Peripheral blood film — 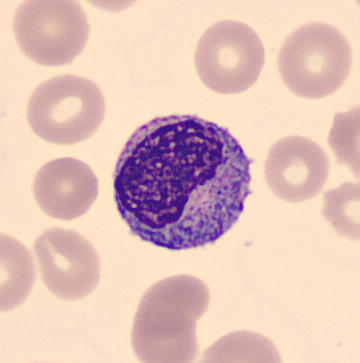

Morphology → myelocyte.